Bone marrow aspirate smear
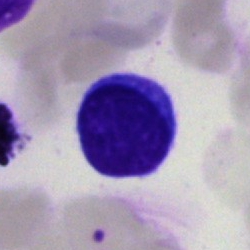
The classification is lymphocyte.